Bone marrow smear:
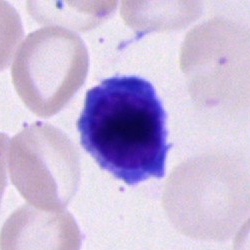 Specimen: bone marrow aspirate smear.
Cell type: erythroblast.